Bone marrow smear.
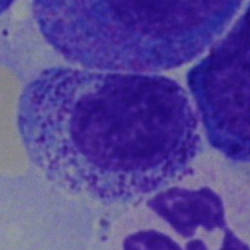
Q: Identify the cell.
A: Myelocyte.